Bone marrow smear:
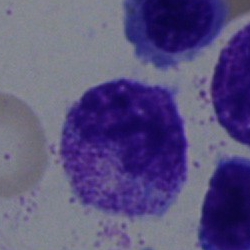

Showing a metamyelocyte.